Bone marrow smear. Pappenheim-stained.
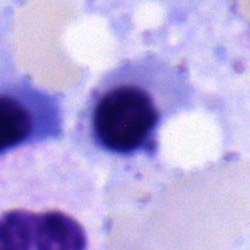

Q: What cell is this?
A: A normoblast.